Bone marrow smear: 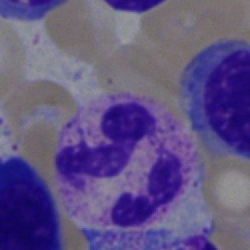A neutrophil (segmented).